Bone marrow smear · 40× objective, oil immersion.
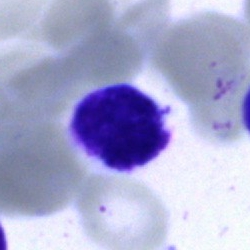Cell at the center identified as a lymphocyte.